Bone marrow aspirate smear.
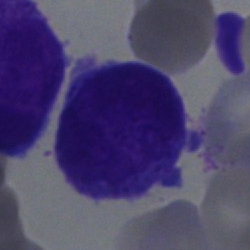

Cell — blast.